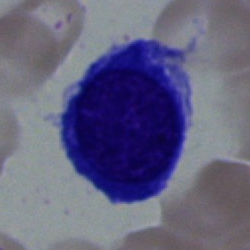

The cell type is nucleated red cell.